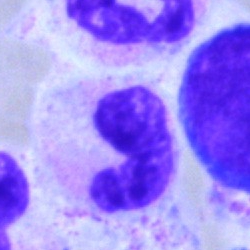

Cell type — band-form neutrophil.